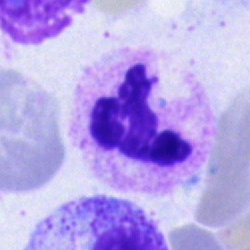 Cell — neutrophil (segmented).